Bone marrow smear — 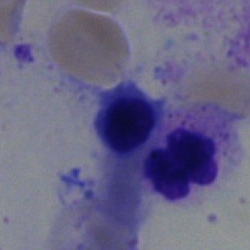Specimen: bone marrow aspirate smear.
Cell type: nucleated red blood cell.
Lineage: erythroid.